Peripheral blood smear: 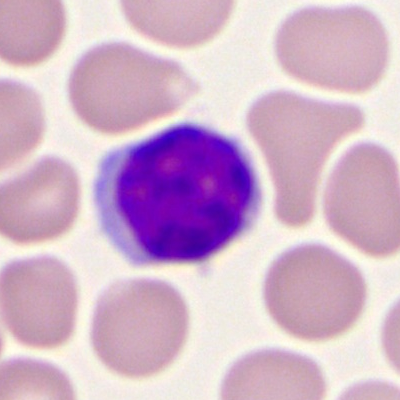
Q: What type of cell is this?
A: This is a lymphocyte.